40× oil immersion. Cropped around one cell. Bone marrow smear: 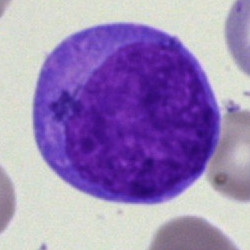This is a blast cell.